Bone marrow smear: 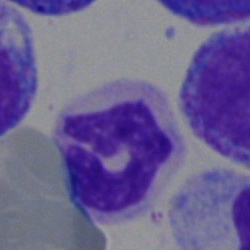

Classification: neutrophil (segmented).